Bone marrow smear. Cropped around one cell: 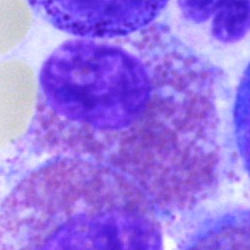
{"cell_type": "eosinophil", "lineage": "myeloid"}